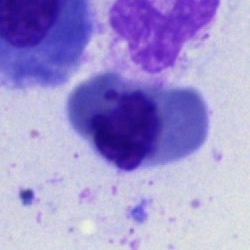Q: What cell is this?
A: It is an erythroblast.